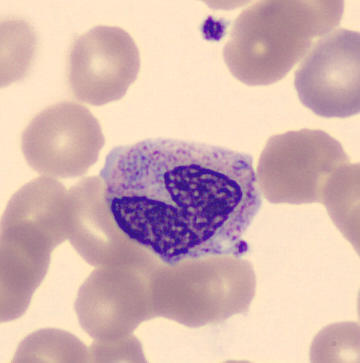
The cell shown is a metamyelocyte. Peripheral blood film.